Bone marrow smear · 250×250 px: 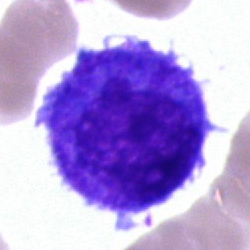
Cell = progranulocyte.